250 by 250 pixels; bone marrow aspirate smear:
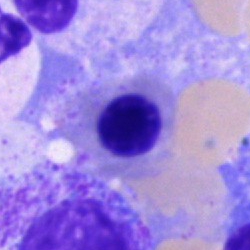 Q: What is shown here?
A: This is an erythroblast.